Pappenheim-stained; bone marrow aspirate smear — 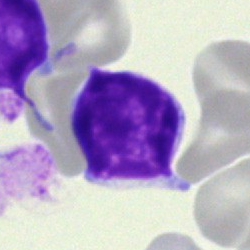A lymphocyte.